Bone marrow smear. Brightfield, 40× oil-immersion objective. Field centered on one cell:
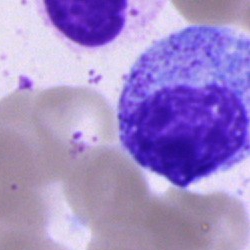
This is a promyelocyte.